250×250 · bone marrow smear · field centered on one cell:
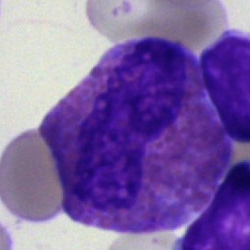 This is an eosinophil.